Bone marrow smear:
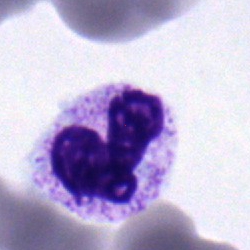

Q: What type of cell is this?
A: It is a polymorphonuclear neutrophil.